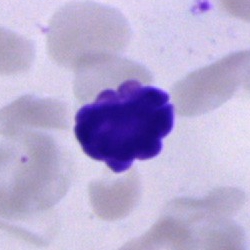 Specimen: bone marrow smear.
Cell: artefact.